Cropped around one cell. Bone marrow smear. May-Grünwald-Giemsa stain.
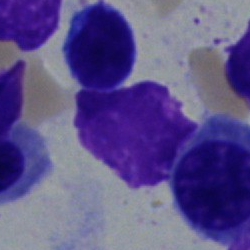
Specimen: bone marrow aspirate smear.
Classification: lymphocyte.
Lineage: lymphoid.